40× oil immersion · bone marrow aspirate smear: 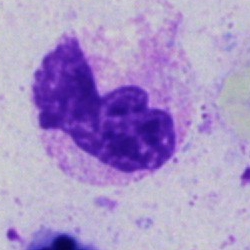

Q: What is shown here?
A: It is a neutrophil (segmented).